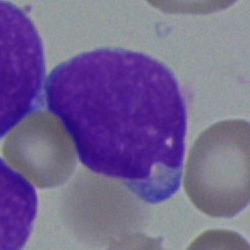Cell type — blast cell.